Bone marrow aspirate smear; 250 by 250 pixels: 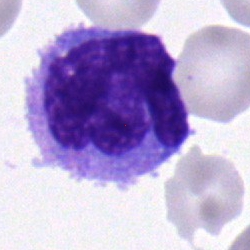{"cell_type": "monocyte"}